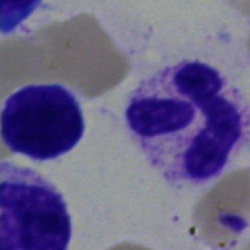 The cell shown is a polymorphonuclear neutrophil.